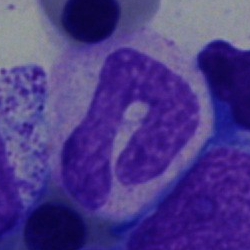

A neutrophil (band).